Bone marrow aspirate smear. 250 by 250 pixels. Brightfield, 40× oil-immersion objective: 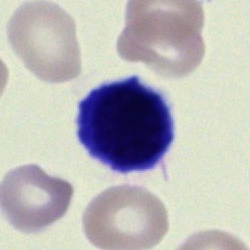
The classification is lymphocyte.